Bone marrow aspirate smear · cell of interest centered in the field
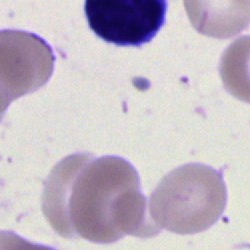Cell at the center identified as an artefact.